Bone marrow aspirate smear.
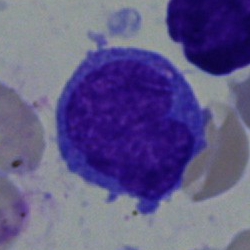

Specimen: bone marrow smear.
Morphological class: blast cell.